Field centered on one cell. Bone marrow aspirate smear
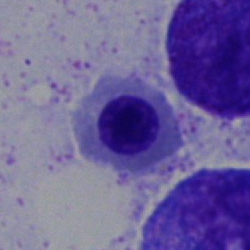
Normoblast.